Cropped around one cell; bone marrow smear
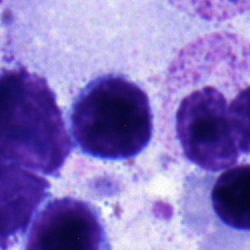
This is a lymphocyte.